Bone marrow smear: 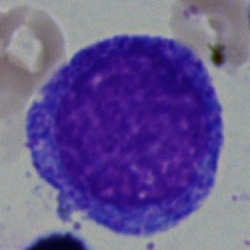

This is a promyelocyte.